Bone marrow smear: 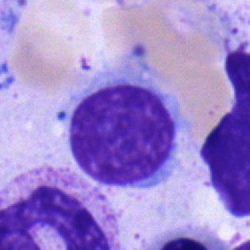Q: What is shown here?
A: It is a lymphocyte.